Bone marrow aspirate smear.
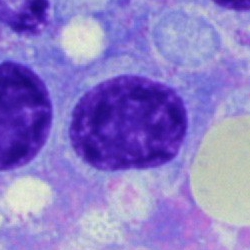
Specimen: bone marrow aspirate smear.
Classification: plasma cell.